Field centered on one cell; bone marrow aspirate smear
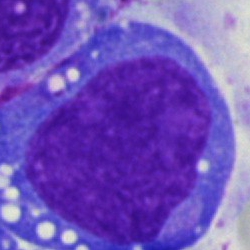
Cell — blast.